Bone marrow smear. Field centered on one cell. 250×250 px
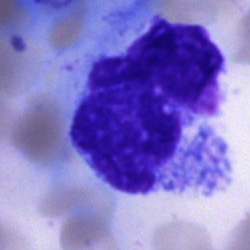 An artifact.